Bone marrow aspirate smear; field centered on one cell
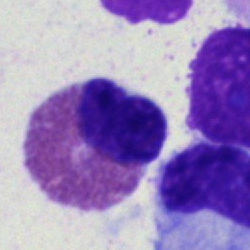

Morphology → eosinophil.